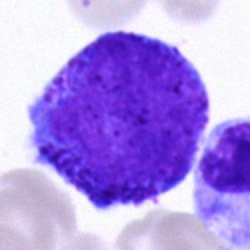 This is a progranulocyte.